Bone marrow smear; May-Grünwald-Giemsa/Pappenheim stain: 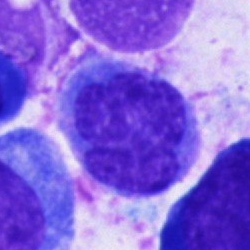

Cell at the center identified as a monocyte.